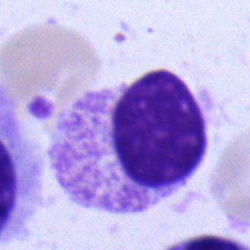

The classification is myelocyte.